Peripheral blood smear:
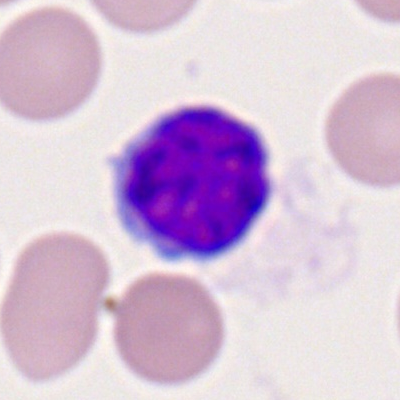 Lymphocyte.